Bone marrow aspirate smear · MGG-stained.
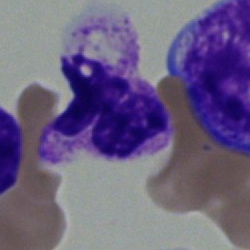
Morphology consistent with a polymorphonuclear neutrophil.